Cropped around one cell · bone marrow aspirate smear
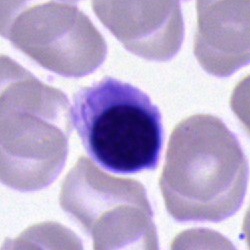

Nucleated red blood cell.